Peripheral blood smear:
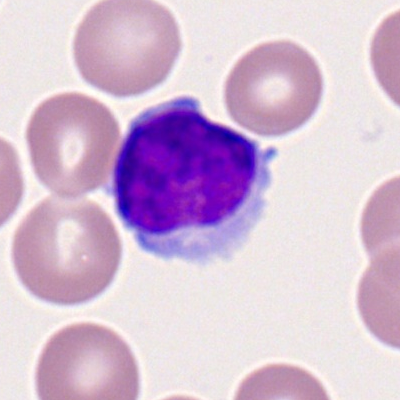

Q: What cell is this?
A: It is a typical lymphocyte.